40× objective, oil immersion; bone marrow aspirate smear: 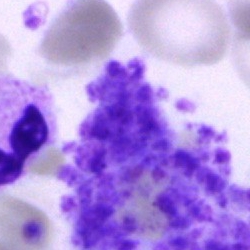 Impression — artefact.